Peripheral blood film.
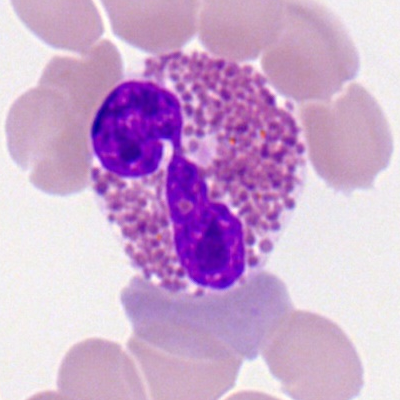 {"cell_type": "eosinophil"}